Bone marrow smear: 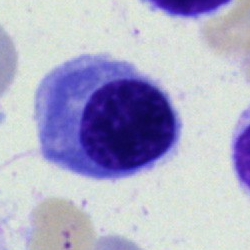 A nucleated red cell.